Bone marrow aspirate smear; 250×250:
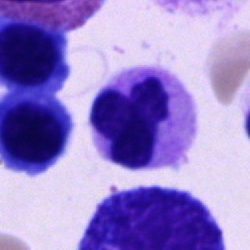Q: Identify the cell.
A: A segmented neutrophil.